Bone marrow smear
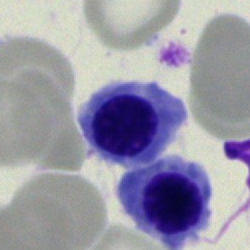
Q: What type of cell is this?
A: Erythroblast.